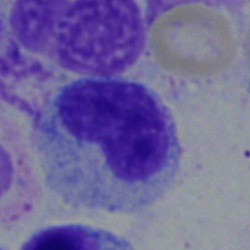 Bone marrow smear showing a metamyelocyte.